Cropped around one cell · bone marrow smear · 250×250
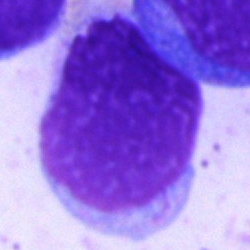Classification = artefact.